Bone marrow smear. May-Grünwald-Giemsa/Pappenheim stain.
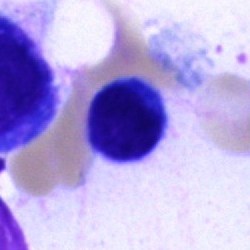

Cell type — lymphocyte.